Bone marrow aspirate smear — 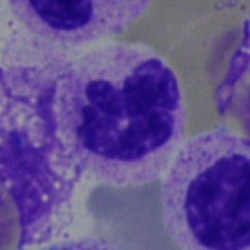
Morphology — polymorphonuclear neutrophil.